Bone marrow smear
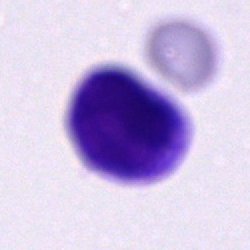 Q: Identify the cell.
A: This is an unidentifiable cell.